Bone marrow aspirate smear: 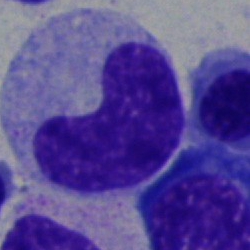

Cell type = neutrophil (band).